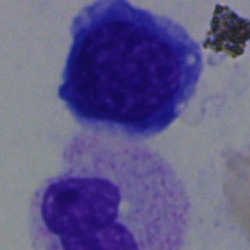 Q: What type of cell is this?
A: It is a normoblast.